Bone marrow aspirate smear.
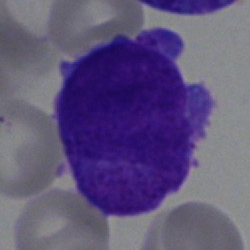 Impression → blast.